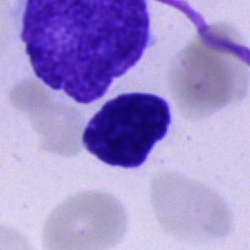 The cell shown is an artifact.